Bone marrow smear. Single-cell crop.
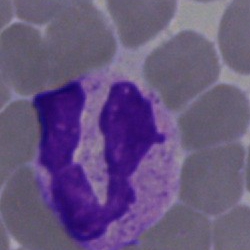
{"cell_type": "polymorphonuclear neutrophil", "lineage": "myeloid"}